Bone marrow aspirate smear · May-Grünwald-Giemsa stain: 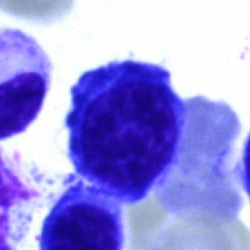Impression → nucleated red cell.